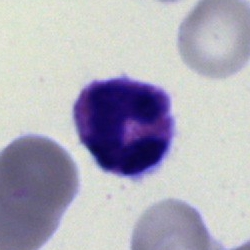

The cell type is neutrophil (segmented).